Bone marrow aspirate smear.
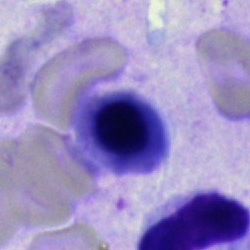
Morphological class: normoblast.